Bone marrow smear
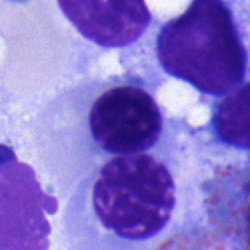A normoblast.